Bone marrow smear: 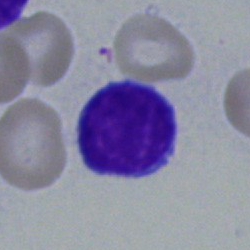

{"cell_type": "lymphocyte"}